250×250. Bone marrow smear.
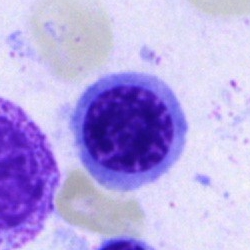
Specimen: bone marrow aspirate smear.
Classification: nucleated red blood cell.
Lineage: erythroid.